Bone marrow smear:
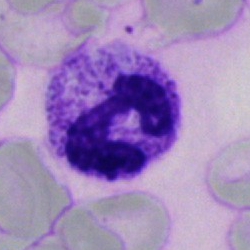
The cell shown is a neutrophil (segmented).